Bone marrow aspirate smear. MGG-stained
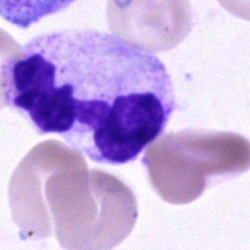Cell at the center identified as a polymorphonuclear neutrophil.